Bone marrow aspirate smear
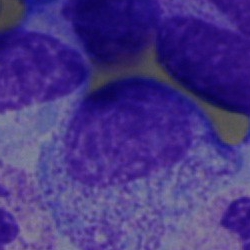 Classification — myelocyte.